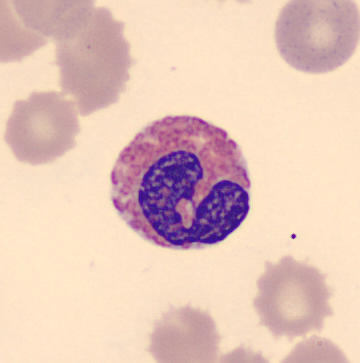

MGG-stained.

Specimen: peripheral blood smear.
Cell type: eosinophil.
Lineage: myeloid.